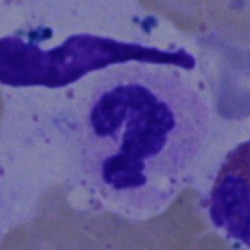Bone marrow aspirate smear, cell at the center — neutrophil (segmented).